Bone marrow aspirate smear — 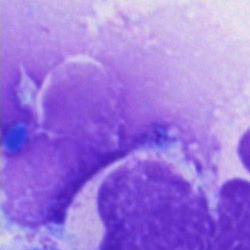Impression → artifact.